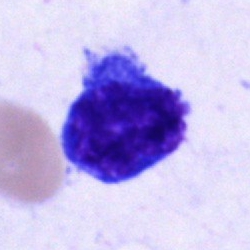
Classification: blast.